Bone marrow smear: 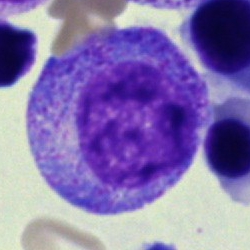 Specimen: bone marrow aspirate smear.
Cell type: progranulocyte.
Lineage: myeloid.